Bone marrow aspirate smear — 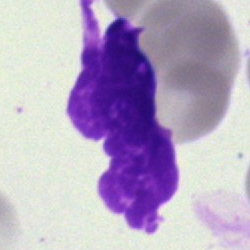 Cell — artifact.